Bone marrow smear:
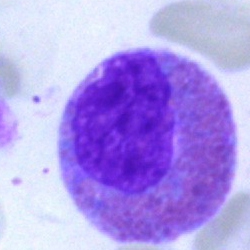

Cell type = eosinophilic granulocyte.